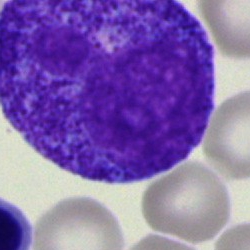

Single-cell crop from a bone marrow smear: promyelocyte.